Bone marrow smear:
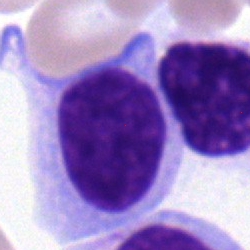
Classification = lymphocyte.